Peripheral blood smear.
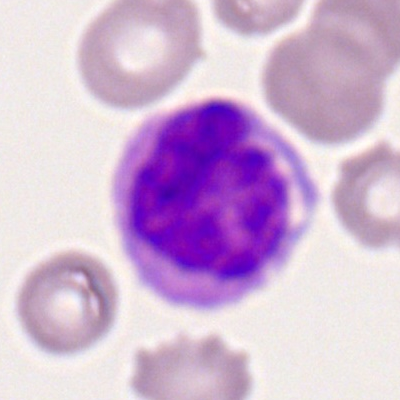 Cell type = monocyte.